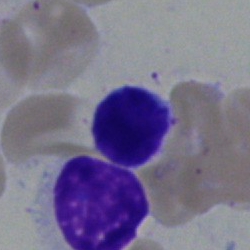 A lymphocyte.